40× oil immersion · cropped around one cell · bone marrow aspirate smear
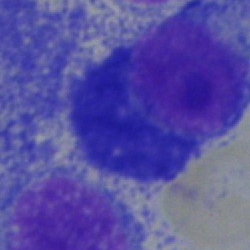 Specimen: bone marrow smear.
Cell: plasma cell.
Lineage: lymphoid.